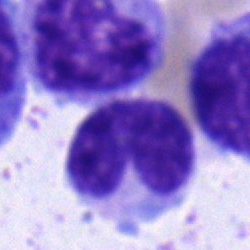

Morphological class — band neutrophil.